Bone marrow smear — 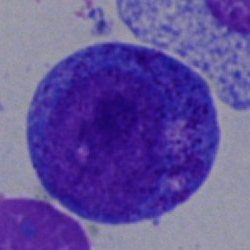 Morphological class — promyelocyte.